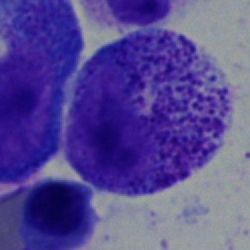Specimen: bone marrow aspirate smear.
Cell type: promyelocyte.
Lineage: myeloid.